Image size 250×250. May-Grünwald-Giemsa/Pappenheim stain. Bone marrow smear
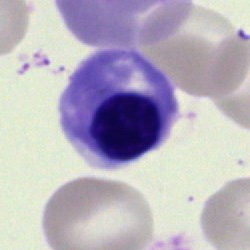

Impression → normoblast.